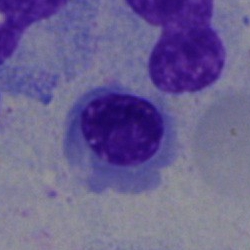
Morphology consistent with a nucleated red blood cell.